Brightfield microscopy, 40× oil immersion; bone marrow aspirate smear — 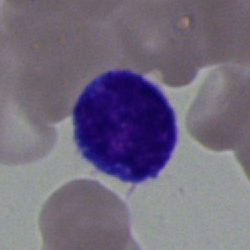

Morphology consistent with a lymphocyte.